Peripheral blood film: 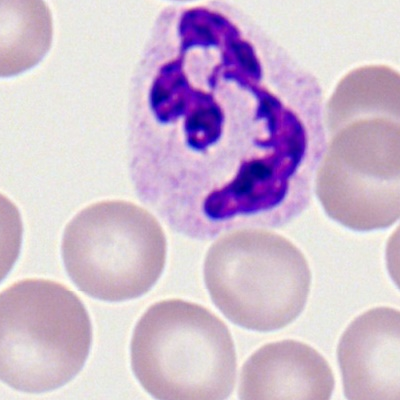
This is a neutrophil (segmented).